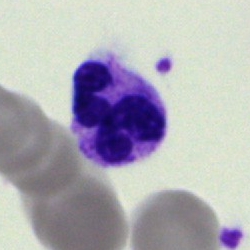

Single-cell crop from a bone marrow smear: neutrophil (segmented).